Image size 250×250 · bone marrow aspirate smear · single-cell crop.
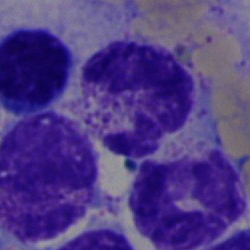 The cell is neutrophil (segmented).